Cell of interest centered in the field; bone marrow smear:
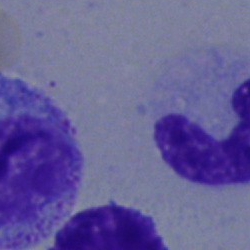Morphology — band neutrophil.